Peripheral blood smear.
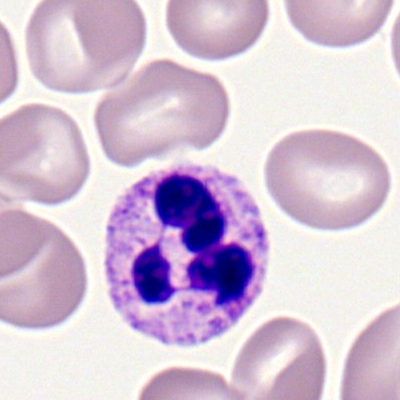Cell = segmented neutrophil.